Bone marrow smear. 40× oil immersion
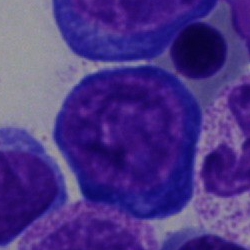
A pronormoblast.